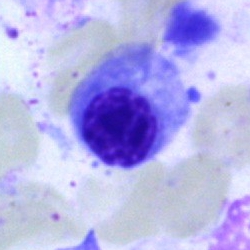 Morphology consistent with an erythroblast.